Romanowsky-stained; peripheral blood film; M8 digital microscope (Precipoint), 100× oil immersion.
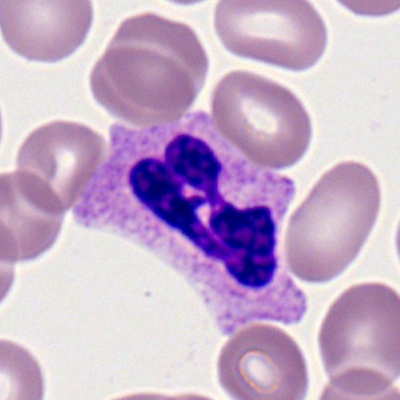

This is a neutrophil (segmented).